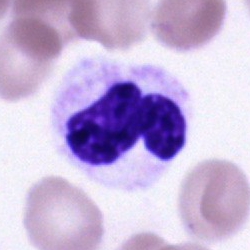 Morphological class = neutrophil (segmented).